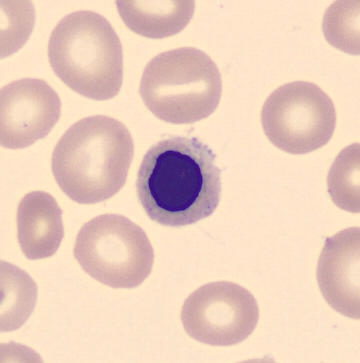

Cell at the center identified as a normoblast. Image: Field centered on one cell; 360×363 px; peripheral blood smear.